Bone marrow aspirate smear: 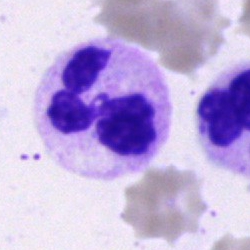Q: Identify the cell.
A: A neutrophil (segmented).